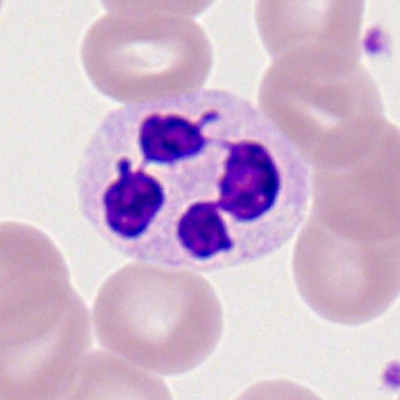

Q: What is shown here?
A: Neutrophil (segmented).